Bone marrow smear
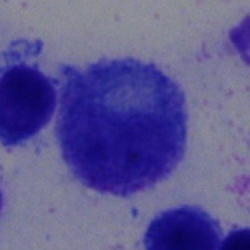

{"cell_type": "myelocyte"}